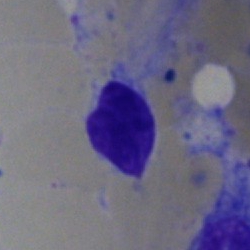 The cell shown is an artifact.